Field centered on one cell. Bone marrow smear — 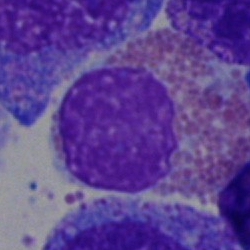

This is an eosinophil.